MGG-stained. Bone marrow aspirate smear.
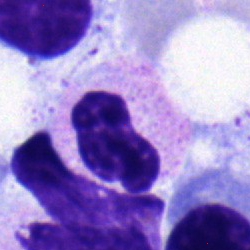

The cell is segmented neutrophil.